May-Grünwald-Giemsa/Pappenheim stain. Bone marrow smear. 40× oil immersion:
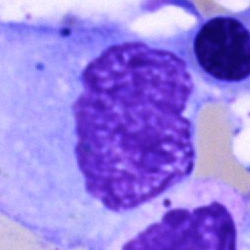
{"cell_type": "artifact"}